Bone marrow smear — 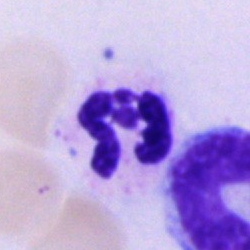

Q: What is the morphological classification of this cell?
A: A polymorphonuclear neutrophil.